Peripheral blood smear; 360×363.
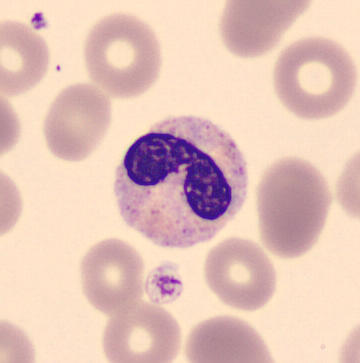

Impression — band-form neutrophil.